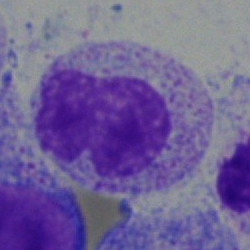
Single-cell crop from a bone marrow smear: metamyelocyte.